Peripheral blood film: 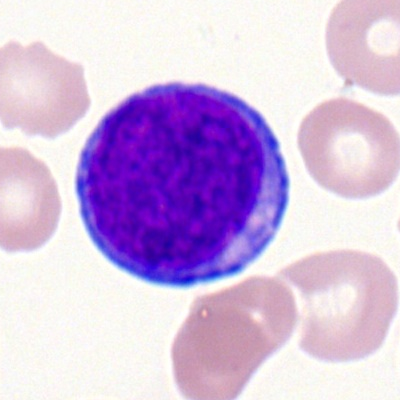
Cell at the center identified as a myeloid blast.